Peripheral blood smear: 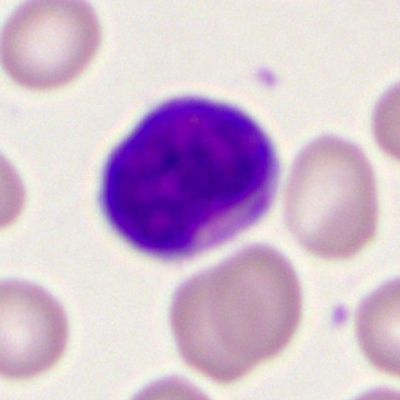

Cell at the center identified as a myeloblast.